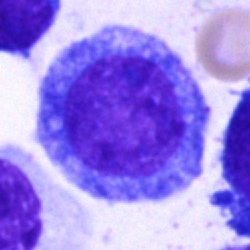Progranulocyte.